Bone marrow aspirate smear. May-Grünwald-Giemsa stain
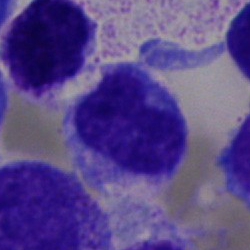Q: What cell is this?
A: Blast.